250×250. Bone marrow aspirate smear:
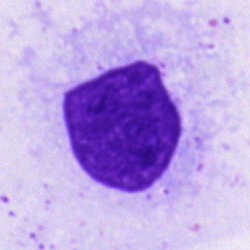 Q: What is shown here?
A: An artifact.